Field centered on one cell · 250×250 px · bone marrow smear: 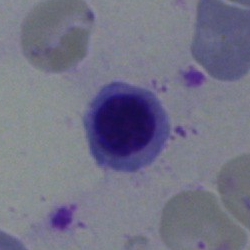 Specimen: bone marrow aspirate smear.
Morphological class: nucleated red blood cell.